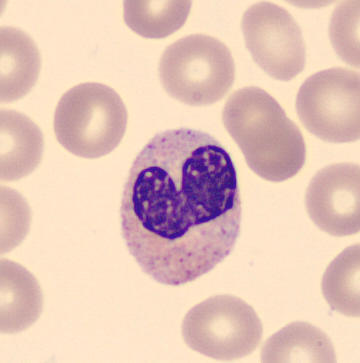 Classification: band-form neutrophil.